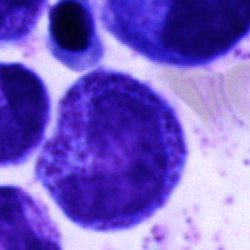

This is a promyelocyte.